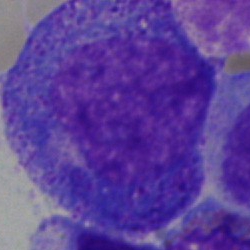A progranulocyte on a bone marrow smear.